Bone marrow aspirate smear — 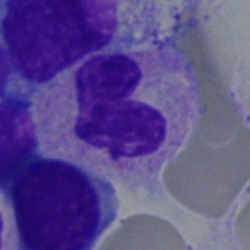

Q: Identify the cell.
A: This is a polymorphonuclear neutrophil.